Field centered on one cell. 250×250 px. Bone marrow aspirate smear
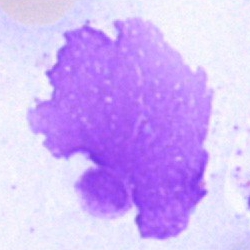Cell at the center identified as an artifact.